Bone marrow smear:
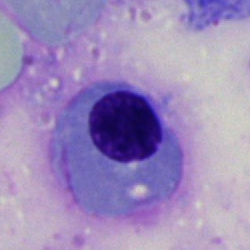

The cell is erythroblast.